Bone marrow smear:
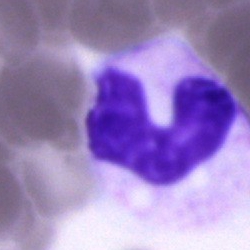 Q: Identify the cell.
A: It is a band-form neutrophil.